Bone marrow smear:
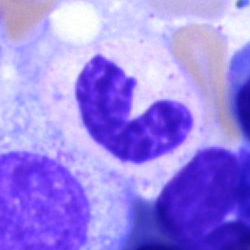 Morphological class: stab cell.